Bone marrow smear
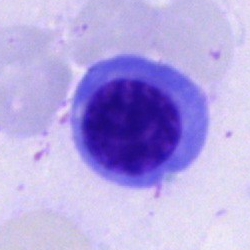 Classification: nucleated red cell.